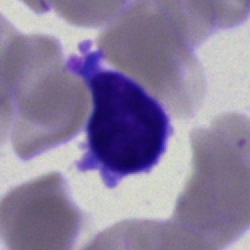

Lymphocyte.